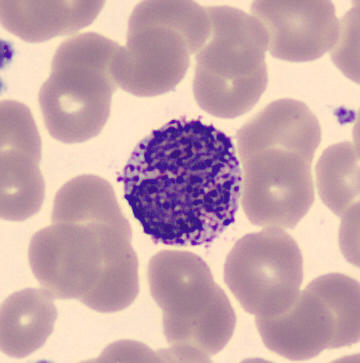The cell shown is a basophilic granulocyte. Acquisition: Peripheral blood smear.